Romanowsky-type stain. Peripheral blood film:
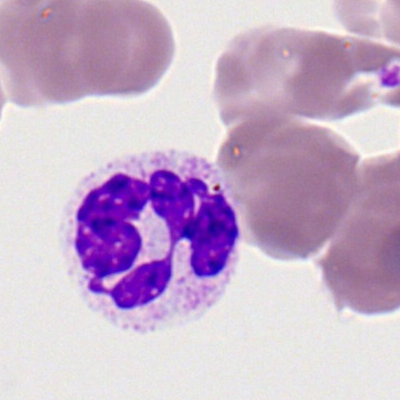

This is a polymorphonuclear neutrophil.